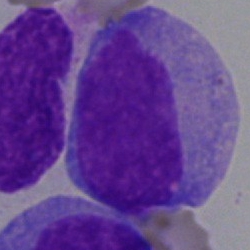 Cell = blast.